Bone marrow smear; brightfield, 40× oil-immersion objective; MGG-stained:
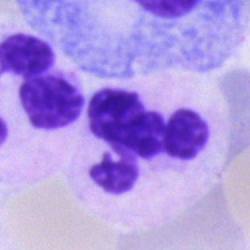
Morphology → segmented neutrophil.